Bone marrow smear · single-cell crop — 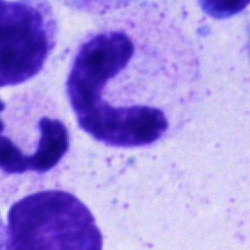 Classification — band neutrophil.